Peripheral blood smear; cell of interest centered in the field — 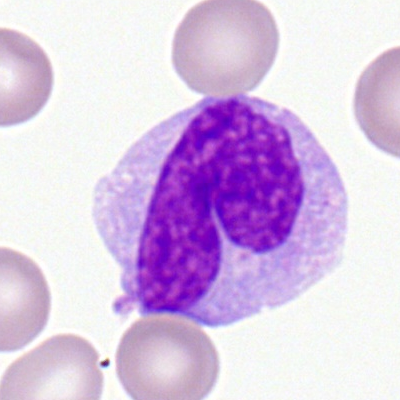
Q: What cell is this?
A: A monocyte.